Peripheral blood smear
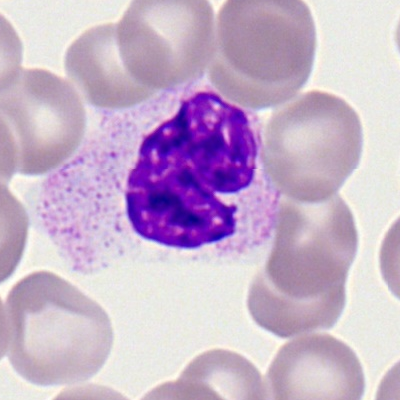

Cell — neutrophil (segmented).